250×250 px · bone marrow smear
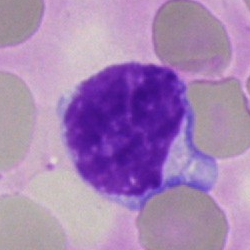

A lymphocyte.